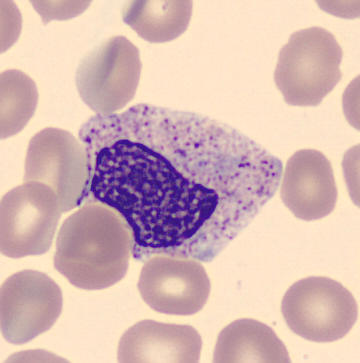Specimen: peripheral blood film.
Cell: metamyelocyte.
Lineage: myeloid.